Bone marrow aspirate smear
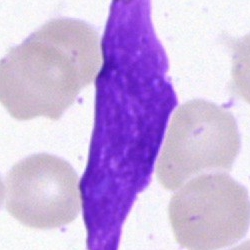{"cell_type": "artifact"}